Bone marrow smear:
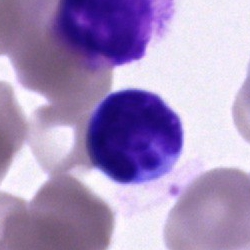Cell type: lymphocyte.